Bone marrow aspirate smear. 250×250
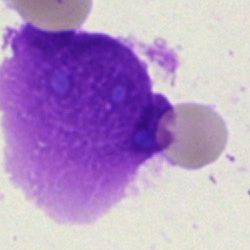Morphology — artifact.